Single-cell crop; peripheral blood smear:
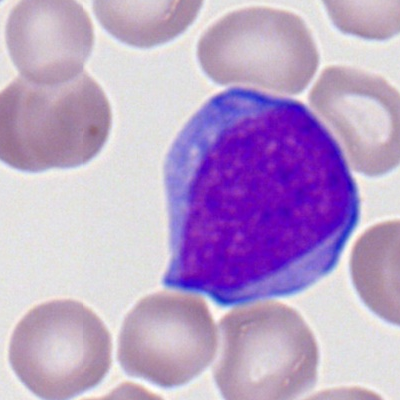

A myeloblast.